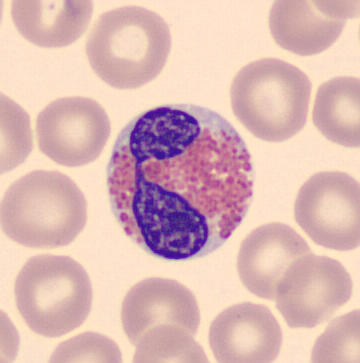 Cell type = eosinophil.

Peripheral blood film; automated cell imaging (CellaVision DM96); 360 by 363 pixels.